Bone marrow aspirate smear; 250×250
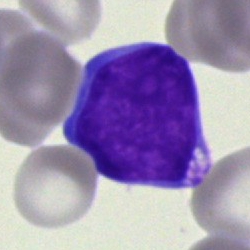

Impression → blast.